40× objective, oil immersion; bone marrow aspirate smear — 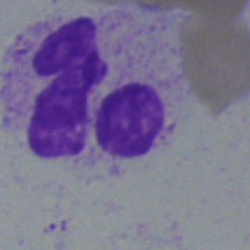
Impression — polymorphonuclear neutrophil.